Bone marrow aspirate smear.
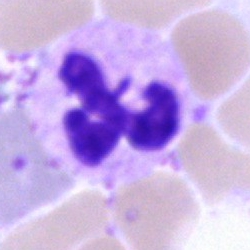

Q: Identify the cell.
A: A neutrophil (segmented).